Bone marrow aspirate smear; field centered on one cell — 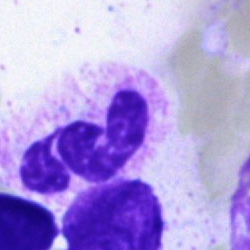 Specimen: bone marrow smear.
Cell type: segmented neutrophil.
Lineage: myeloid.